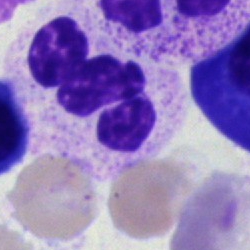
Morphological class — polymorphonuclear neutrophil.